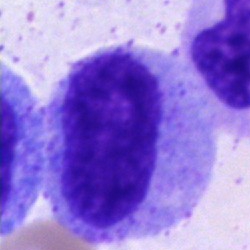

Classification = promyelocyte.